Bone marrow smear:
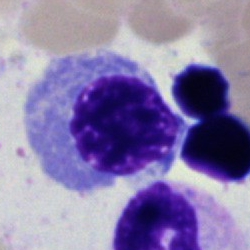

The cell shown is an erythroblast.